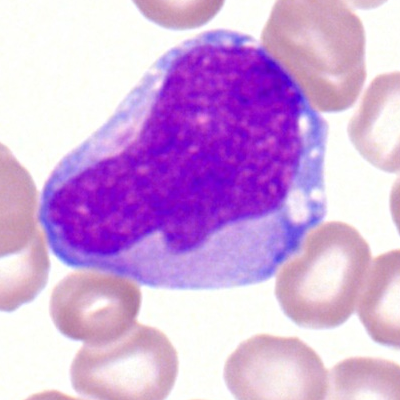Cell at the center identified as a myeloid blast.